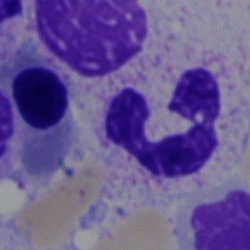
Specimen: bone marrow smear.
Classification: segmented neutrophil.